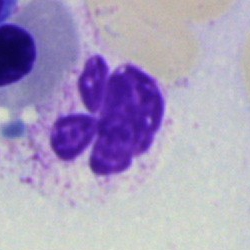 Cell: neutrophil (segmented).